Bone marrow smear: 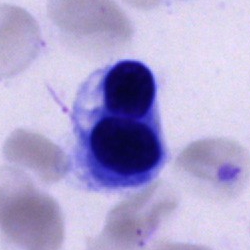Morphological class = unidentifiable cell.